250×250; bone marrow aspirate smear.
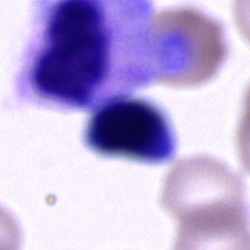

Artifact.